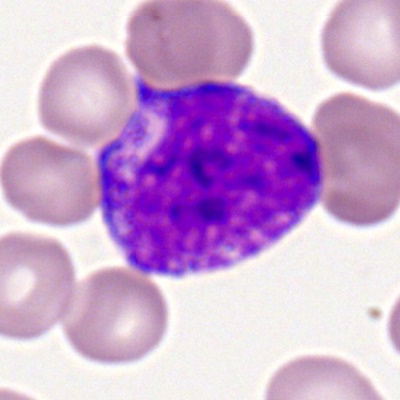Q: Which cell type is shown here?
A: A progranulocyte.